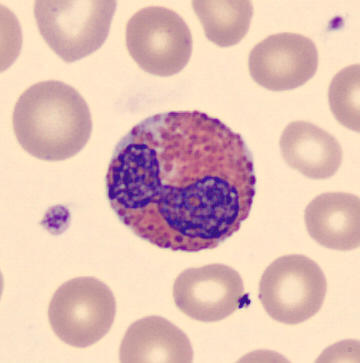 {"cell_type": "eosinophil", "lineage": "myeloid"}

Image: Peripheral blood smear.